Bone marrow smear
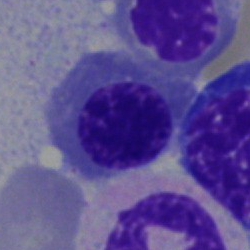{"cell_type": "normoblast", "lineage": "erythroid"}